Brightfield microscopy, 40× oil immersion. Bone marrow aspirate smear
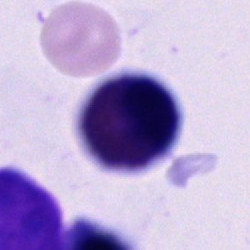
Q: What cell is this?
A: Unidentifiable cell.